Bone marrow smear; brightfield microscopy, 40× oil immersion: 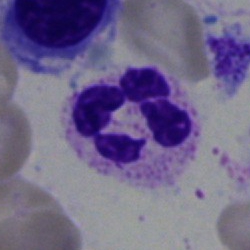

Specimen: bone marrow aspirate smear.
Cell type: neutrophil (segmented).
Lineage: myeloid.